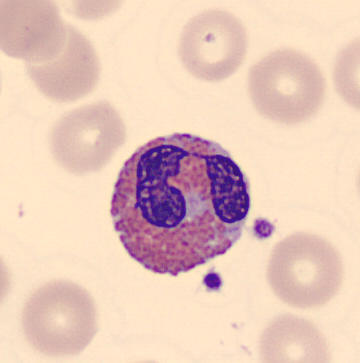 Image: Peripheral blood film · CellaVision DM96 · 360×363 px.

Showing an eosinophil.